400×400 · cropped around one cell · peripheral blood smear: 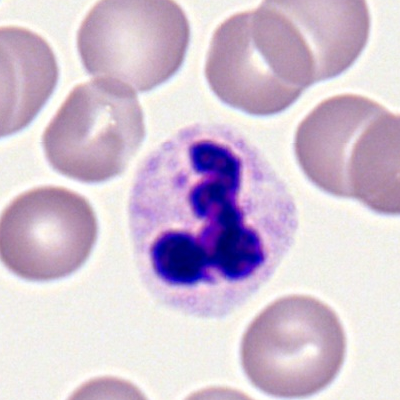Morphology — neutrophil (segmented).